Cropped around one cell; bone marrow smear:
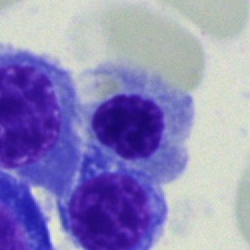
Q: What is shown here?
A: This is a nucleated red cell.